Bone marrow aspirate smear: 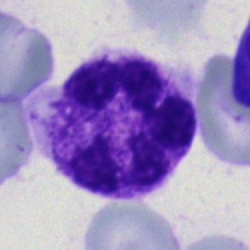
Specimen: bone marrow smear.
Cell: neutrophil (segmented).